Bone marrow smear:
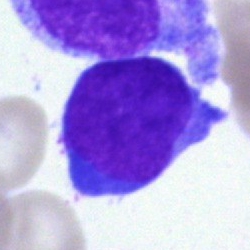{"cell_type": "blast"}